Bone marrow smear.
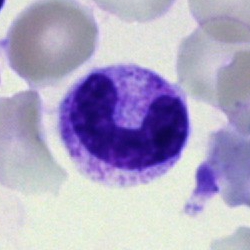
Impression → stab cell.